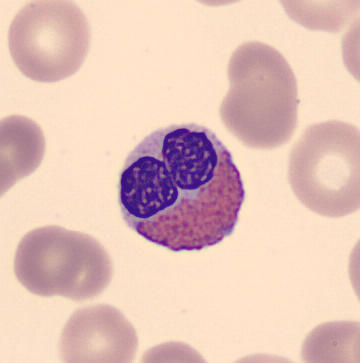Morphological class = eosinophilic granulocyte.
Preparation: Peripheral blood film.